Brightfield, 40× oil-immersion objective · bone marrow smear · 250×250 px.
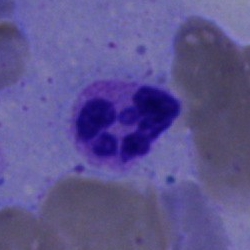

Cell type = polymorphonuclear neutrophil.